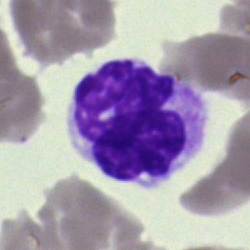
Specimen: bone marrow smear.
Cell type: segmented neutrophil.